Peripheral blood film.
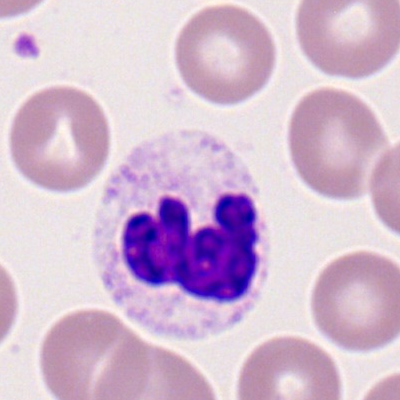
Specimen: peripheral blood film.
Classification: polymorphonuclear neutrophil.
Lineage: myeloid.